Single-cell crop · bone marrow aspirate smear · Pappenheim-stained.
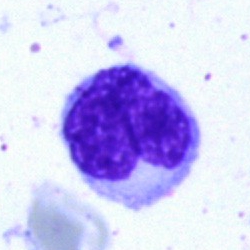
Cell type: monocyte.